Bone marrow smear; May-Grünwald-Giemsa stain: 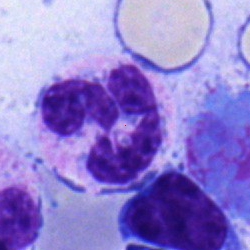Q: What is shown here?
A: Segmented neutrophil.